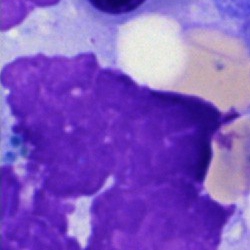
Morphological class = artifact.